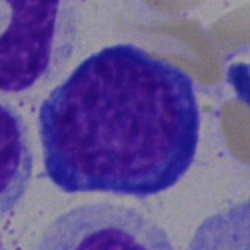A nucleated red cell.